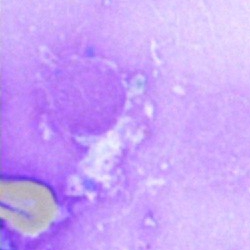
The cell shown is an artefact.